May-Grünwald-Giemsa/Pappenheim stain. Bone marrow aspirate smear.
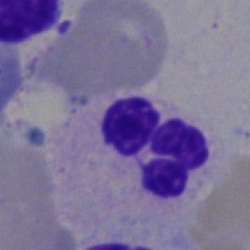 Q: Identify the cell.
A: It is a segmented neutrophil.